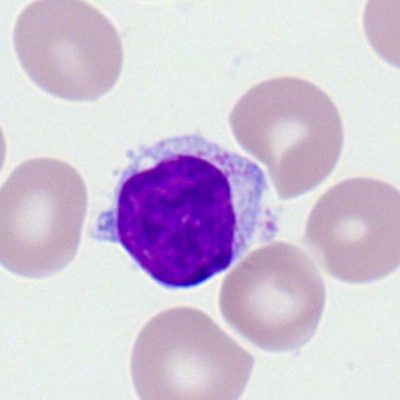

Cell type — lymphocyte.